Bone marrow smear — 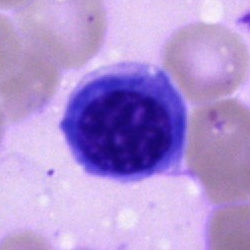
Showing a nucleated red cell.